Bone marrow aspirate smear. 250 by 250 pixels:
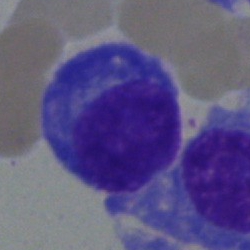Cell — plasma cell.